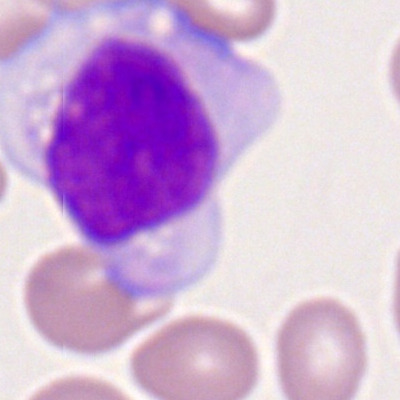 A monocyte on a peripheral blood smear.